Bone marrow aspirate smear · MGG-stained · brightfield, 40× oil-immersion objective — 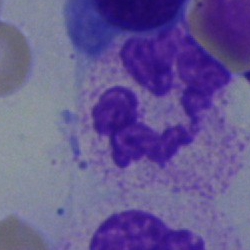

Polymorphonuclear neutrophil.